Cropped around one cell · bone marrow smear · May-Grünwald-Giemsa/Pappenheim stain — 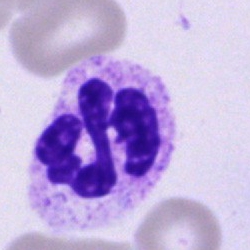

Cell: polymorphonuclear neutrophil.